MGG-stained; bone marrow smear: 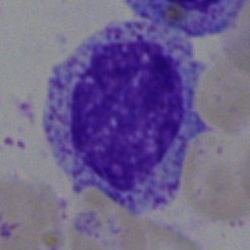
Morphological class — myelocyte.